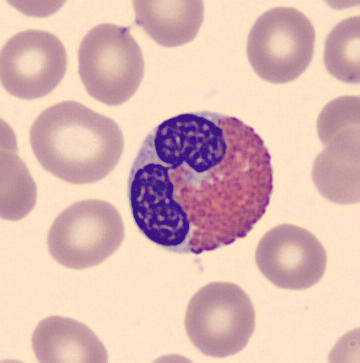

Cell = eosinophilic granulocyte.